Bone marrow aspirate smear: 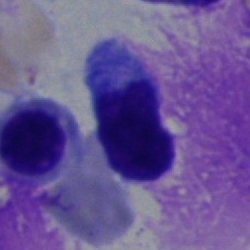
This is a lymphocyte.